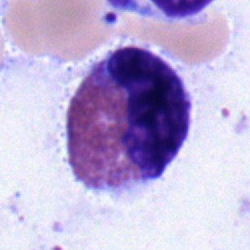Q: What type of cell is this?
A: It is an eosinophilic granulocyte.